Bone marrow smear:
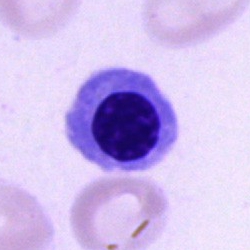Q: What cell is this?
A: Nucleated red cell.